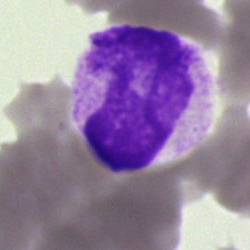

The classification is artefact.